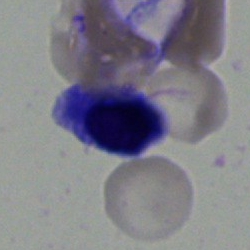 Classification: normoblast.